Brightfield microscopy, 40× oil immersion; 250 by 250 pixels; bone marrow smear — 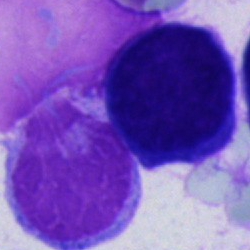
An unidentifiable cell.